40× objective, oil immersion · single-cell crop · bone marrow aspirate smear
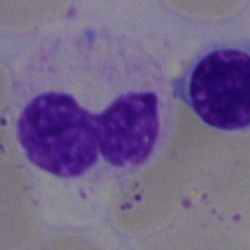The cell shown is a segmented neutrophil.